Brightfield, 40× oil-immersion objective · May-Grünwald-Giemsa/Pappenheim stain · bone marrow aspirate smear
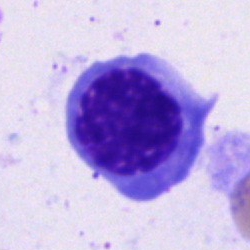

Cell = normoblast.